Bone marrow smear — 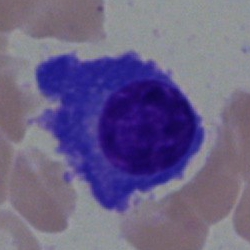 Specimen: bone marrow smear.
Cell: plasma cell.